Peripheral blood film: 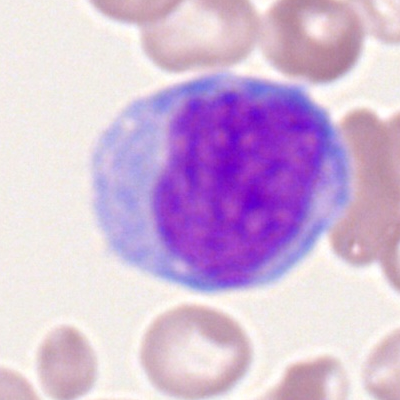

Monocyte.